Field centered on one cell. Bone marrow smear. Pappenheim-stained — 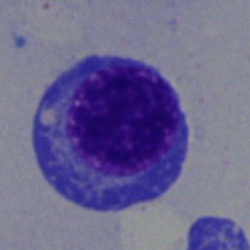
This is a nucleated red cell.